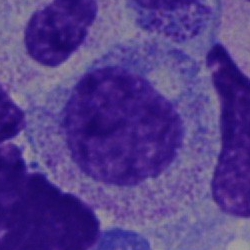 Cell type = myelocyte.